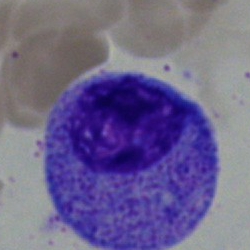
{"cell_type": "promyelocyte", "lineage": "myeloid"}